Bone marrow aspirate smear
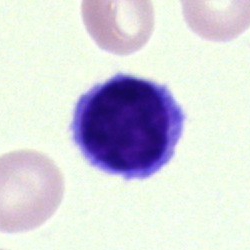Specimen: bone marrow smear.
Cell: lymphocyte.